Bone marrow smear · 250 by 250 pixels
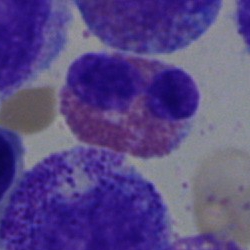

This is an eosinophil.